Bone marrow smear; brightfield microscopy, 40× oil immersion.
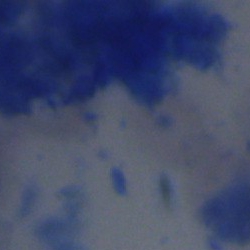Artefact.